Image size 250×250 · bone marrow smear
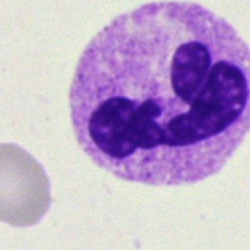{"cell_type": "neutrophil (segmented)", "lineage": "myeloid"}